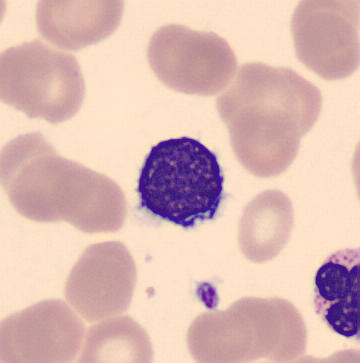

This is a lymphocyte.